Bone marrow smear.
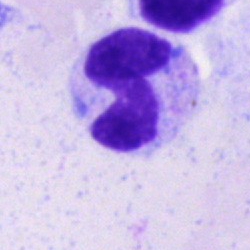
Q: What cell is this?
A: A segmented neutrophil.